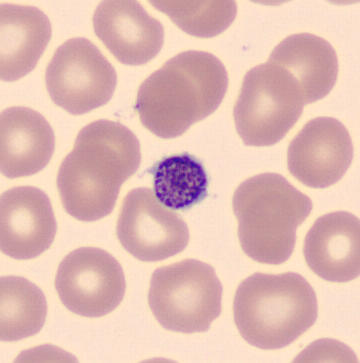Cell type = platelet (thrombocyte).